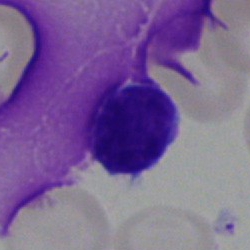Bone marrow smear showing a lymphocyte.